Bone marrow smear — 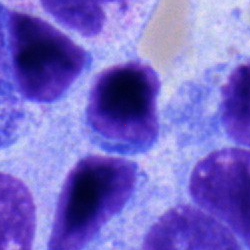
{"cell_type": "lymphocyte", "lineage": "lymphoid"}